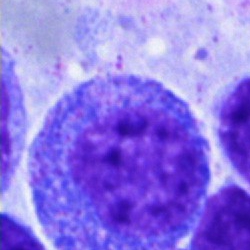 Morphology — promyelocyte.